Bone marrow aspirate smear:
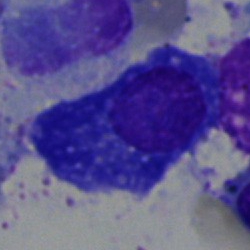

Specimen: bone marrow smear.
Cell: plasmacyte.
Lineage: lymphoid.